Peripheral blood smear
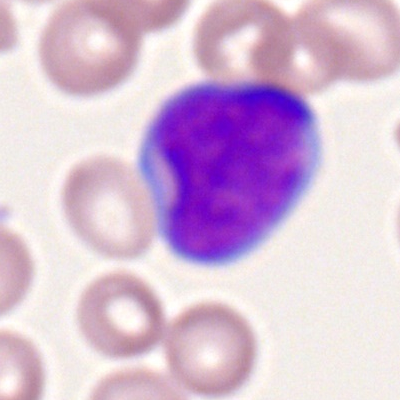
Q: What is the morphological classification of this cell?
A: This is a myeloid blast.